Bone marrow smear: 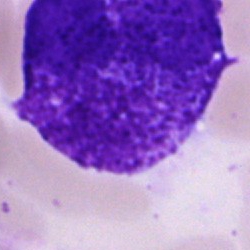
The morphological class is blast cell.